May-Grünwald-Giemsa/Pappenheim stain; bone marrow smear:
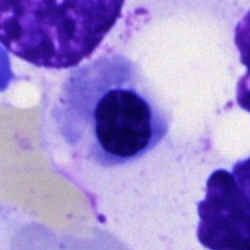 Q: What type of cell is this?
A: Nucleated red blood cell.